Bone marrow aspirate smear:
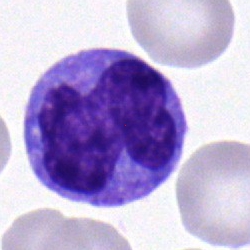Q: What is shown here?
A: It is a monocyte.